Image size 250×250; bone marrow aspirate smear.
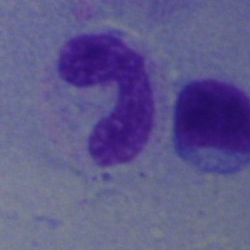Impression → band-form neutrophil.